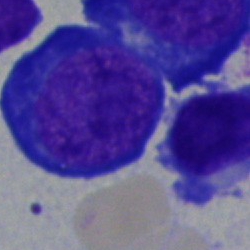
Q: Identify the cell.
A: This is an erythroblast.